Bone marrow aspirate smear
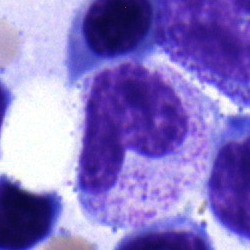 Classification — metamyelocyte.